Bone marrow smear.
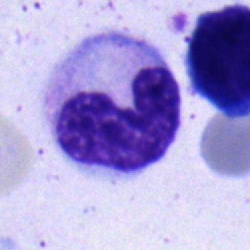

Specimen: bone marrow aspirate smear.
Morphological class: band neutrophil.